Bone marrow aspirate smear; brightfield microscopy, 40× oil immersion — 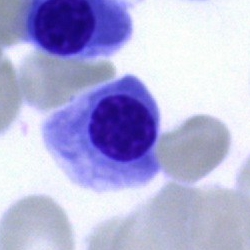

Cell at the center identified as a normoblast.